Bone marrow aspirate smear; brightfield microscopy, 40× oil immersion; 250×250 px — 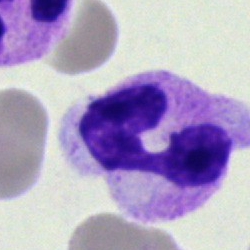

{"cell_type": "neutrophil (segmented)"}